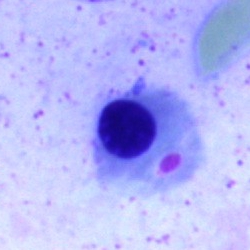 Cell type: normoblast.